Peripheral blood smear; Romanowsky-type stain; 400 by 400 pixels — 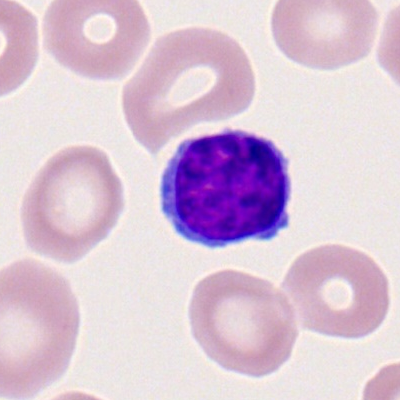Cell: lymphocyte.